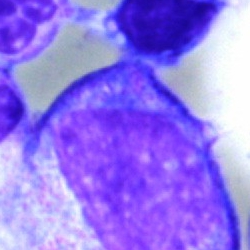
Cell at the center identified as a promyelocyte.